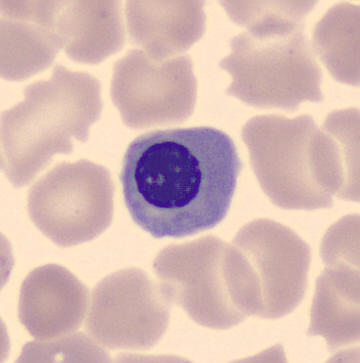

Image: Peripheral blood film. Field centered on one cell.
Q: What is shown here?
A: A nucleated red blood cell.